Bone marrow smear; single-cell crop — 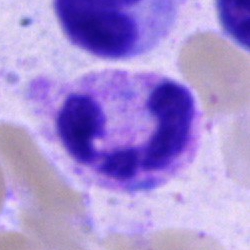
Cell type: polymorphonuclear neutrophil.